40× oil immersion; bone marrow smear: 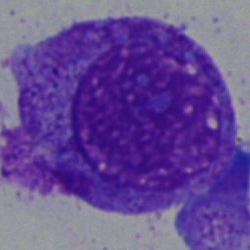
The cell shown is a promyelocyte.